Bone marrow smear.
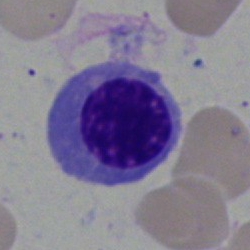 Morphological class = nucleated red cell.